Single-cell crop · bone marrow aspirate smear · Pappenheim-stained — 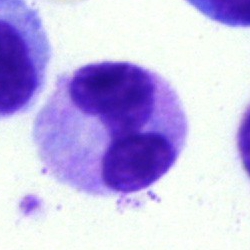This is a band-form neutrophil.